Field centered on one cell. Bone marrow smear — 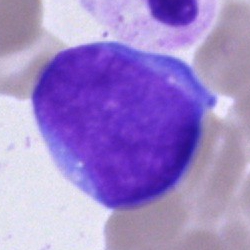Cell at the center identified as a blast.